Bone marrow smear; 250 by 250 pixels — 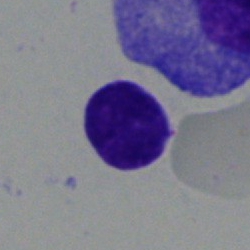 Impression — lymphocyte.